Bone marrow aspirate smear · 40× objective, oil immersion:
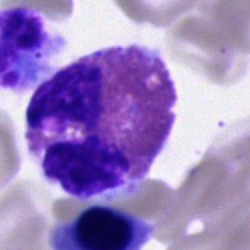Morphology → eosinophilic granulocyte.